Cropped around one cell; bone marrow aspirate smear
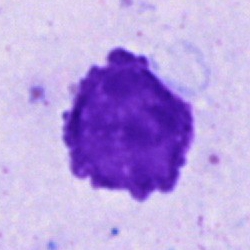 Q: What is shown here?
A: This is an artefact.